Bone marrow smear.
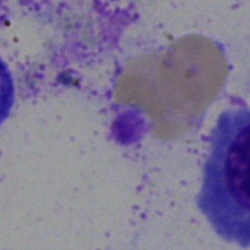 Morphology consistent with an artifact.